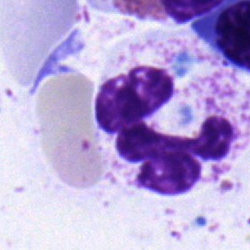

Specimen: bone marrow smear.
Classification: polymorphonuclear neutrophil.